Bone marrow smear
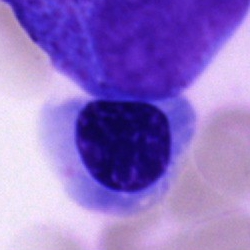

Morphology consistent with an erythroblast.